Bone marrow aspirate smear — 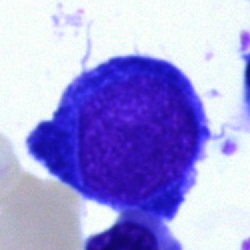
{"cell_type": "normoblast", "lineage": "erythroid"}